Bone marrow smear
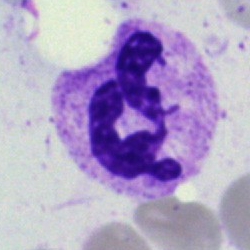

{"cell_type": "neutrophil (segmented)", "lineage": "myeloid"}